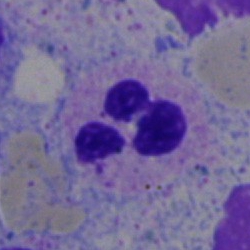Specimen: bone marrow aspirate smear.
Classification: polymorphonuclear neutrophil.